Single-cell crop; peripheral blood film.
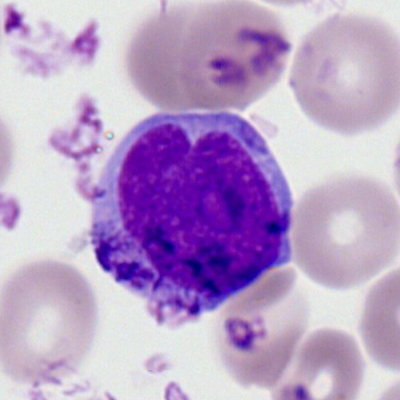
Q: What type of cell is this?
A: It is a myeloid blast.